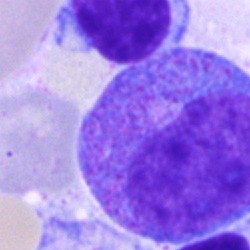 A progranulocyte on a bone marrow smear.